Bone marrow smear — 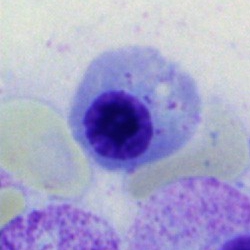

Nucleated red cell.